Bone marrow aspirate smear. Brightfield microscopy, 40× oil immersion.
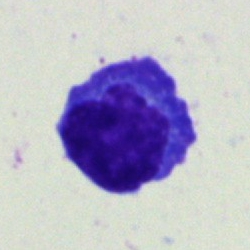 Cell type: lymphocyte.